Bone marrow smear. Single-cell crop
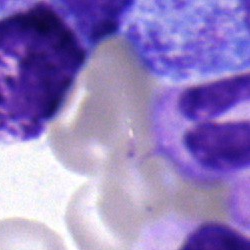

Cell at the center identified as a band neutrophil.